250 by 250 pixels. Bone marrow smear — 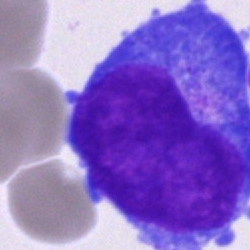 Q: Which cell type is shown here?
A: A blast.